250×250; bone marrow aspirate smear
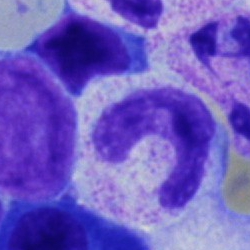

Q: What is the morphological classification of this cell?
A: Stab cell.